400 by 400 pixels; single-cell crop; peripheral blood film
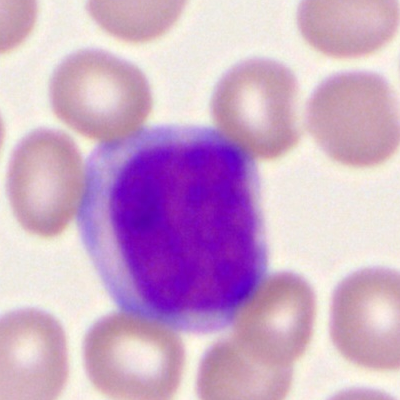This is a myeloblast.